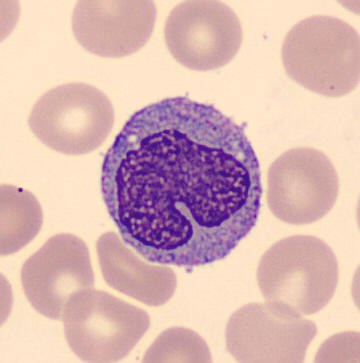

Acquisition: Peripheral blood film.
Classification = monocyte.